Cropped around one cell; peripheral blood film — 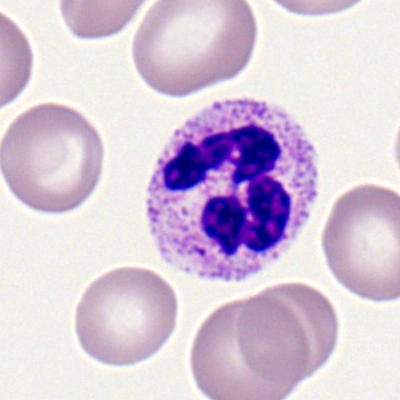Classification: polymorphonuclear neutrophil.